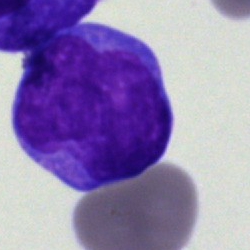 Bone marrow aspirate smear, cell at the center — blast.